Bone marrow smear — 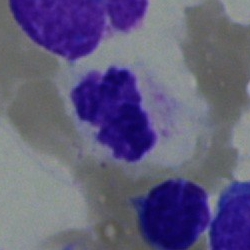
Showing a segmented neutrophil.